Peripheral blood smear:
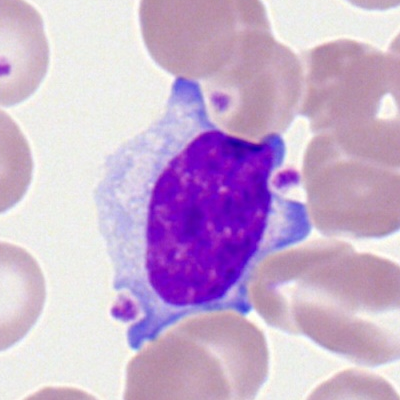Morphological class — typical lymphocyte.